Bone marrow smear — 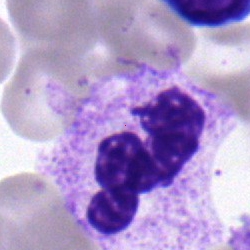
Specimen: bone marrow aspirate smear.
Morphological class: polymorphonuclear neutrophil.
Lineage: myeloid.